Bone marrow aspirate smear:
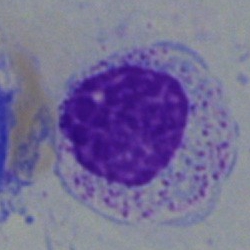
Cell at the center identified as a myelocyte.